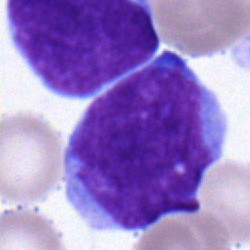 Morphology → blast cell.